250×250 px · bone marrow aspirate smear · brightfield microscopy, 40× oil immersion
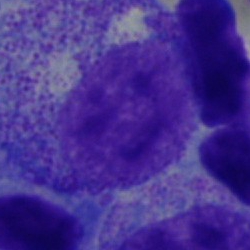

A myelocyte.